Peripheral blood smear — 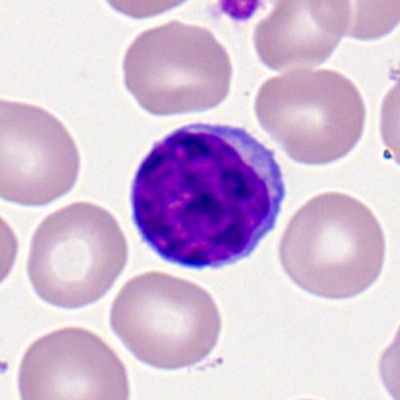Q: Which cell type is shown here?
A: This is a lymphocyte.